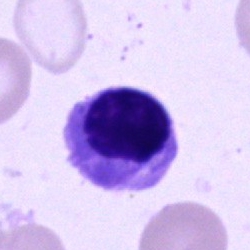

An erythroblast on a bone marrow smear.